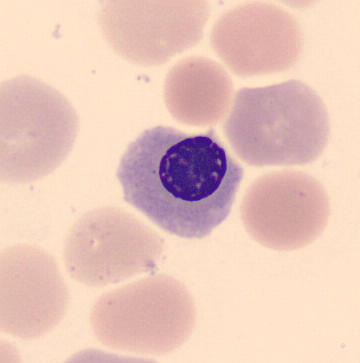 Acquisition: Peripheral blood film.

This is a nucleated red cell.